250 by 250 pixels; bone marrow aspirate smear: 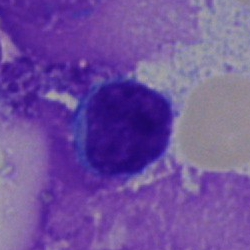
This is a lymphocyte.